Bone marrow aspirate smear; 250×250.
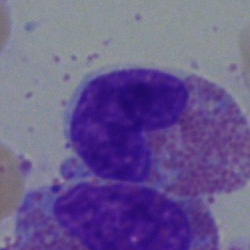

The classification is eosinophil.